Bone marrow smear: 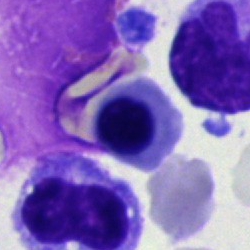 Showing a nucleated red cell.